Bone marrow aspirate smear:
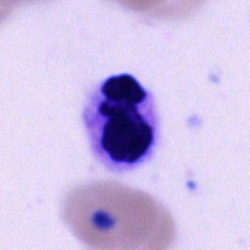 Q: Which cell type is shown here?
A: A neutrophil (segmented).